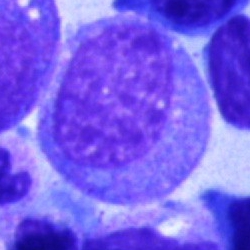
Single-cell crop from a bone marrow smear: promyelocyte.